Image size 250×250. Bone marrow smear. May-Grünwald-Giemsa/Pappenheim stain: 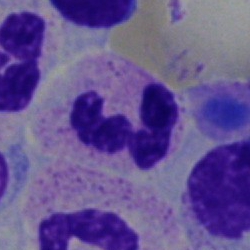

Morphology consistent with a segmented neutrophil.